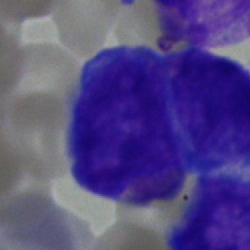

This is a blast.